Peripheral blood film:
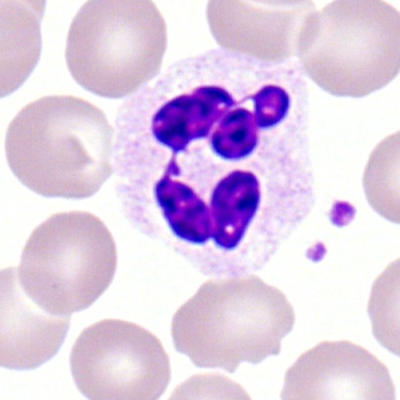

Morphology consistent with a polymorphonuclear neutrophil.